Peripheral blood smear. Cropped around one cell: 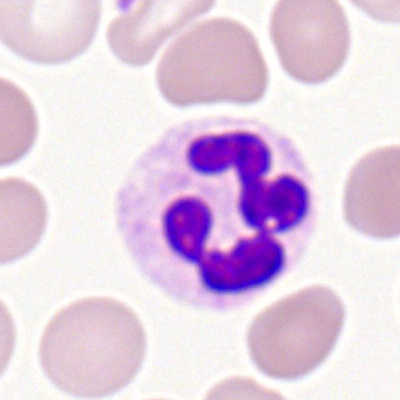 Cell = polymorphonuclear neutrophil.